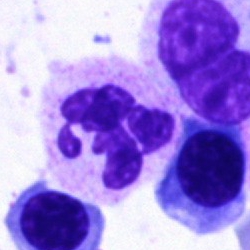Impression — neutrophil (segmented).